Peripheral blood film:
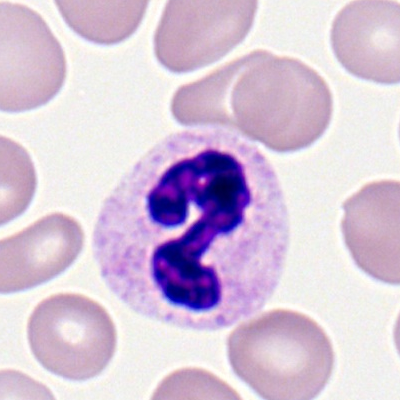 The cell type is neutrophil (segmented).